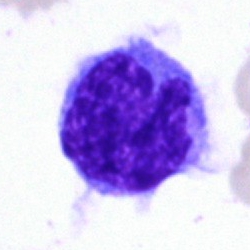 Q: What is shown here?
A: A monocyte.